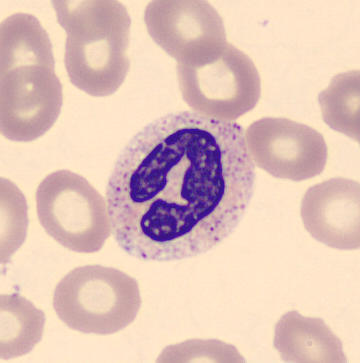
Peripheral blood film. Classification — neutrophil (band).